Peripheral blood smear:
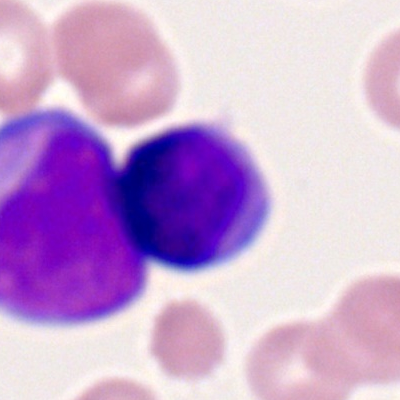 Q: Which cell type is shown here?
A: A lymphocyte.